May-Grünwald-Giemsa stain · bone marrow smear
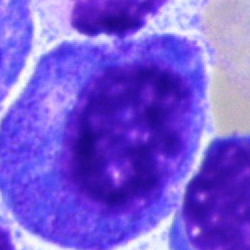Q: Which cell type is shown here?
A: This is a progranulocyte.